40× objective, oil immersion · bone marrow aspirate smear: 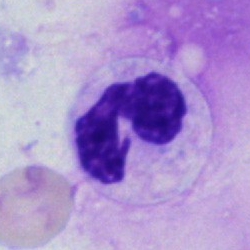
Classification: segmented neutrophil.